Bone marrow aspirate smear.
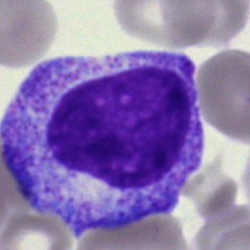

Showing a myelocyte.